Bone marrow smear
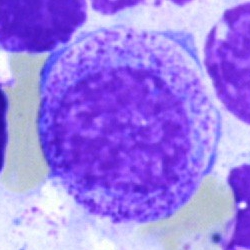 Impression — myelocyte.